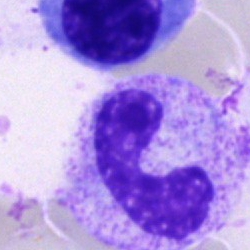

Q: What type of cell is this?
A: A neutrophil (band).